Bone marrow smear. Cropped around one cell.
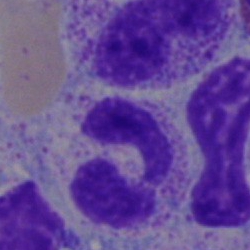
The classification is polymorphonuclear neutrophil.